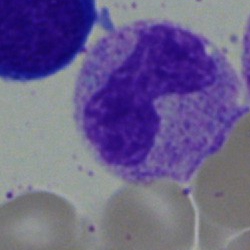This is a band neutrophil.